Single-cell crop · bone marrow aspirate smear
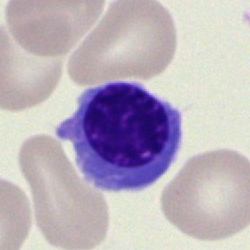

Classification — nucleated red cell.